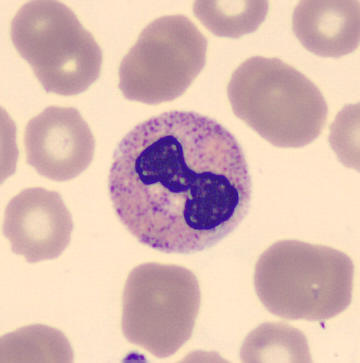
Image: Peripheral blood smear. Band-form neutrophil.